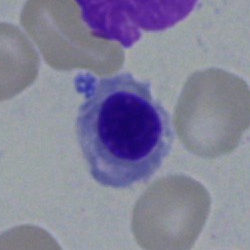The cell type is normoblast.